Bone marrow smear:
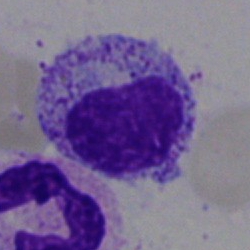
Classification — myelocyte.